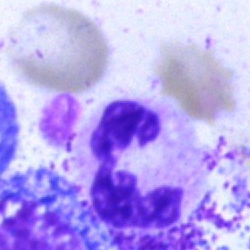Classification = polymorphonuclear neutrophil.